Peripheral blood smear. 100× objective, oil immersion:
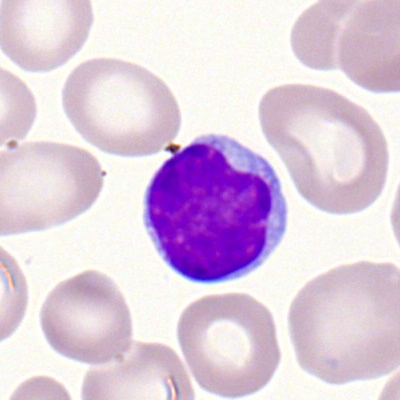
Cell type: lymphocyte.